Bone marrow smear; MGG-stained: 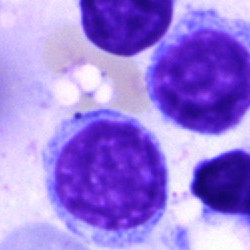 Specimen: bone marrow aspirate smear.
Cell type: lymphocyte.
Lineage: lymphoid.